Bone marrow aspirate smear: 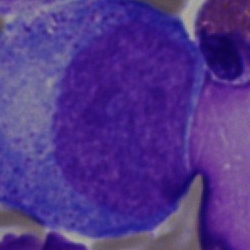Cell: promyelocyte.